Bone marrow aspirate smear. Cropped around one cell — 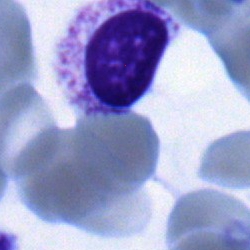
Morphological class = myelocyte.